Peripheral blood smear — 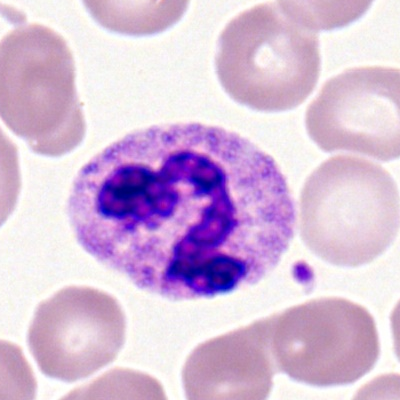

{"cell_type": "segmented neutrophil", "lineage": "myeloid"}